Single-cell crop; peripheral blood smear: 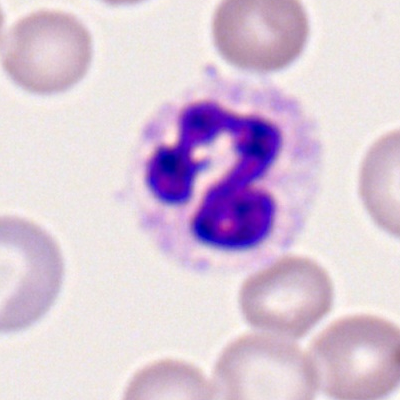

Morphological class = neutrophil (segmented).